Bone marrow aspirate smear.
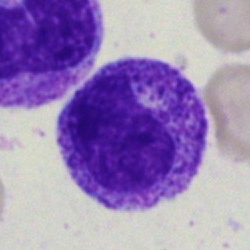Morphological class: myelocyte.